Bone marrow aspirate smear. 250×250: 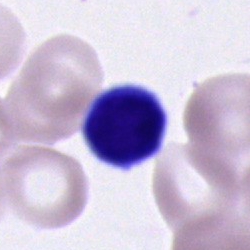
Morphology — lymphocyte.